Bone marrow smear
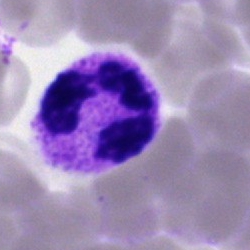
Q: What cell is this?
A: Neutrophil (segmented).